Bone marrow smear: 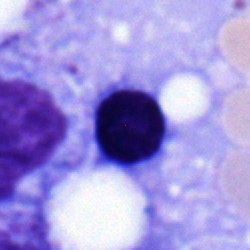

Normoblast.